Bone marrow smear — 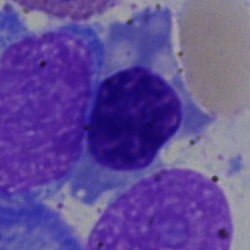Classification: nucleated red cell.